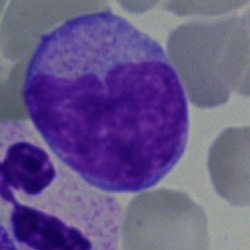 Single-cell crop from a bone marrow smear: blast.